Bone marrow aspirate smear: 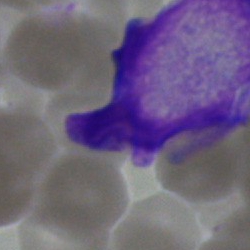Morphology — blast.